Bone marrow aspirate smear · 250 by 250 pixels · field centered on one cell.
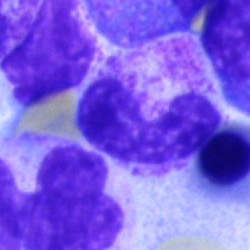

The morphological class is band neutrophil.